Bone marrow smear: 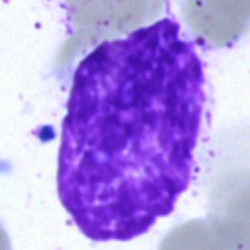

Q: What is shown here?
A: It is an artifact.